May-Grünwald-Giemsa/Pappenheim stain. 250 by 250 pixels. Bone marrow aspirate smear
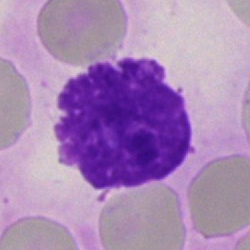
Q: What is shown here?
A: An artefact.